Bone marrow smear.
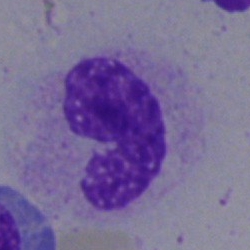 The cell type is neutrophil (band).